Bone marrow smear
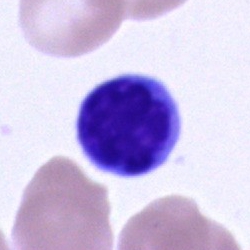
Morphology consistent with a lymphocyte.